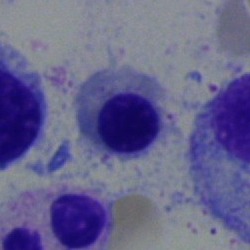
Nucleated red blood cell.